Bone marrow aspirate smear: 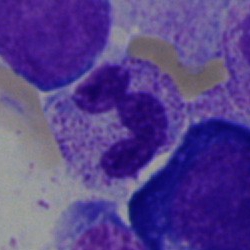
Cell at the center identified as a neutrophil (segmented).